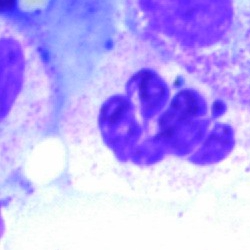Morphological class — polymorphonuclear neutrophil.